Bone marrow smear — 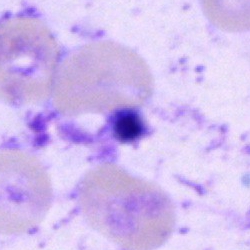

Showing an artefact.